May-Grünwald-Giemsa/Pappenheim stain · field centered on one cell · bone marrow smear:
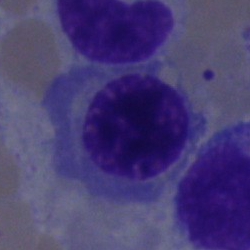 This is an erythroblast.